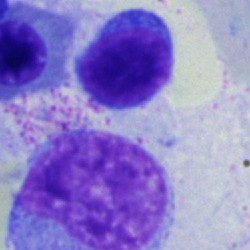 Specimen: bone marrow aspirate smear.
Cell: lymphocyte.